Single-cell crop · bone marrow aspirate smear · 250×250
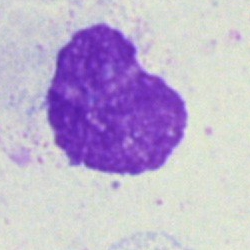The classification is artefact.